MGG-stained. 250×250. Bone marrow aspirate smear:
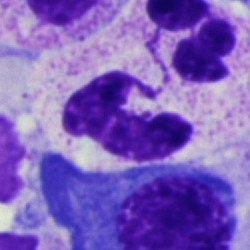 Q: What cell is this?
A: This is a segmented neutrophil.